100× oil immersion, 14.14 px/µm · peripheral blood film — 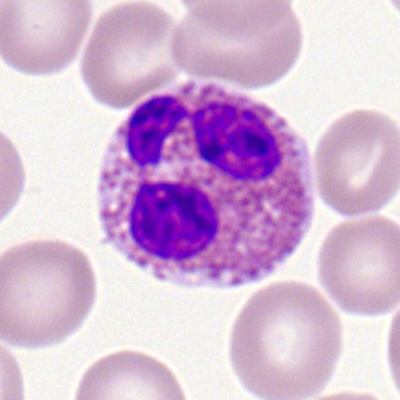 Q: What type of cell is this?
A: This is an eosinophilic granulocyte.